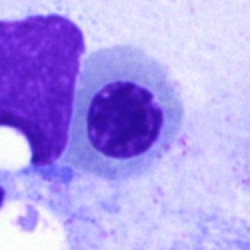
A nucleated red cell.